Bone marrow smear: 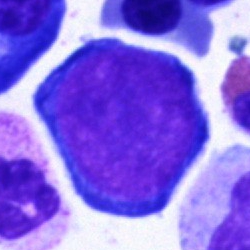
Impression — pronormoblast.